Bone marrow smear: 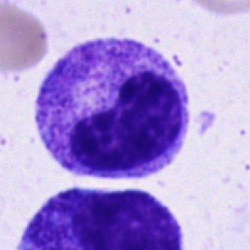
The cell shown is a metamyelocyte.